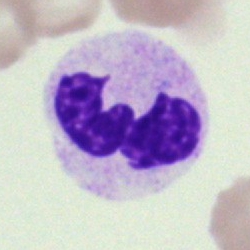
Q: Identify the cell.
A: This is a neutrophil (segmented).